Single-cell crop; bone marrow aspirate smear; 250×250 px.
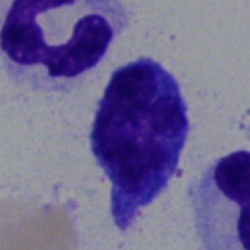Cell at the center identified as a lymphocyte.